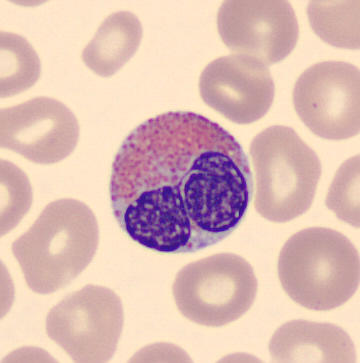Impression — eosinophilic granulocyte.